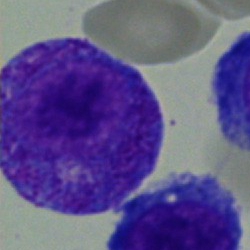 Specimen: bone marrow aspirate smear.
Classification: progranulocyte.
Lineage: myeloid.